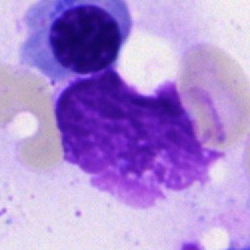 Classification — artifact.